Single-cell crop. Bone marrow aspirate smear.
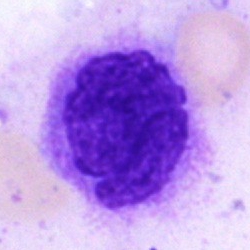Cell — artifact.